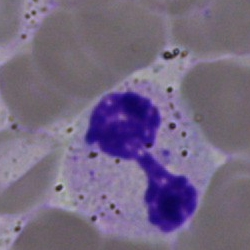

The cell shown is a neutrophil (segmented).